Peripheral blood smear:
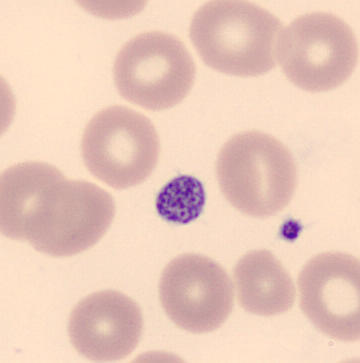 Classification — platelet (thrombocyte).